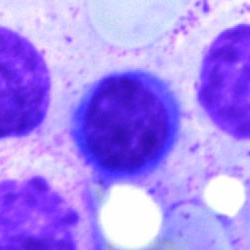 Morphological class = lymphocyte.